Single-cell crop · bone marrow smear.
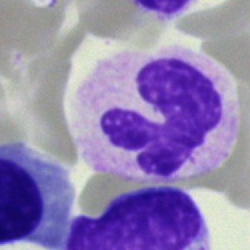A neutrophil (segmented).